Peripheral blood film. Brightfield, 100× oil-immersion objective:
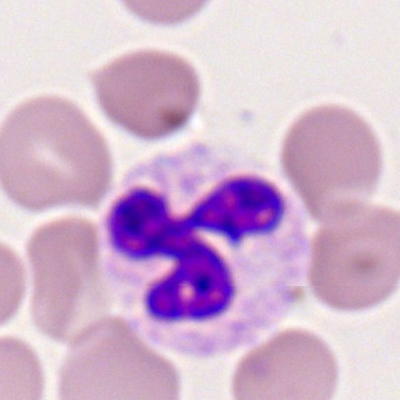 Impression → segmented neutrophil.